Bone marrow aspirate smear. Field centered on one cell
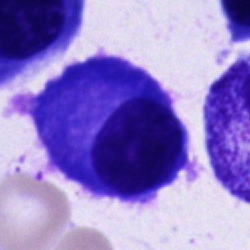 The cell shown is a plasmacyte.